Bone marrow smear: 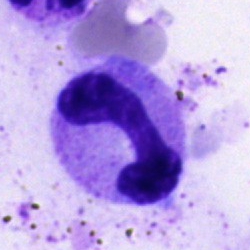Cell at the center identified as a band neutrophil.